Bone marrow smear
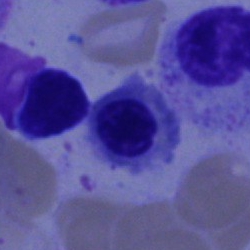Morphology → nucleated red cell.